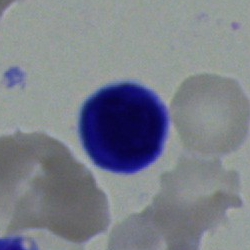 Specimen: bone marrow smear.
Morphological class: lymphocyte.
Lineage: lymphoid.